Bone marrow smear.
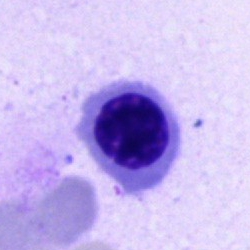
Showing a nucleated red cell.